Bone marrow aspirate smear; MGG-stained; single-cell crop — 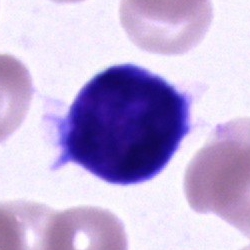
Morphological class — blast.